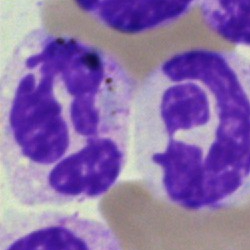

The cell shown is a polymorphonuclear neutrophil.